Peripheral blood smear
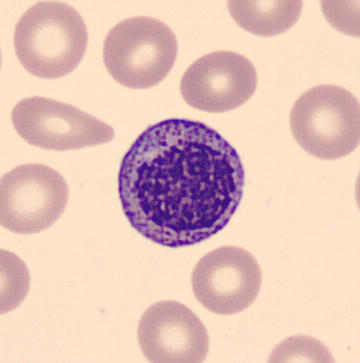
Q: What cell is this?
A: A myelocyte.